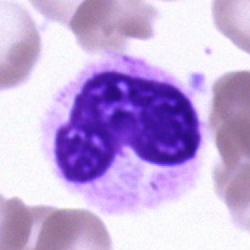 Specimen: bone marrow smear.
Classification: unidentifiable cell.